Bone marrow aspirate smear: 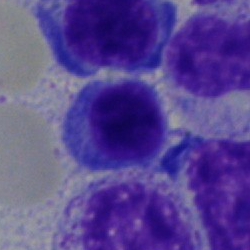

Impression → unidentifiable cell.